Peripheral blood smear. 100× oil immersion, 14.14 px/µm — 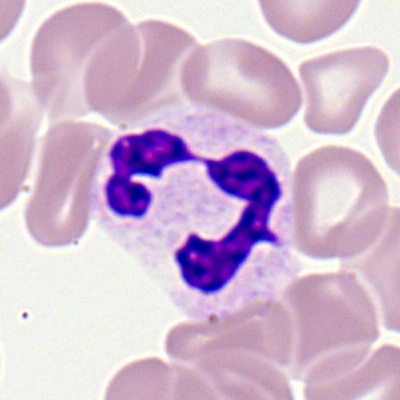Q: What is shown here?
A: This is a segmented neutrophil.